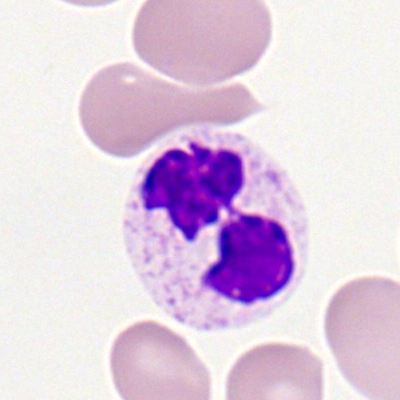

Morphology consistent with a segmented neutrophil.